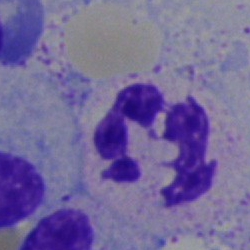

Bone marrow smear showing a polymorphonuclear neutrophil.